Bone marrow smear.
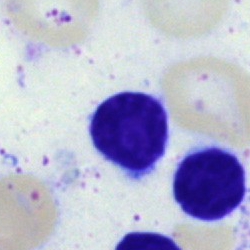The cell shown is a lymphocyte.